Bone marrow aspirate smear — 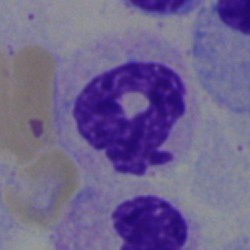
Cell = polymorphonuclear neutrophil.